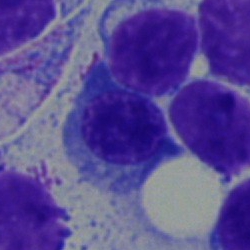

An erythroblast.